Bone marrow smear
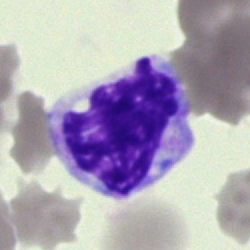
Morphological class: artefact.